Bone marrow smear — 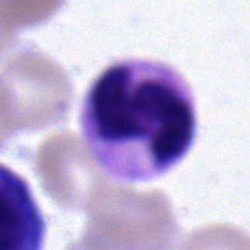 Specimen: bone marrow aspirate smear.
Cell: neutrophil (band).
Lineage: myeloid.